Bone marrow smear
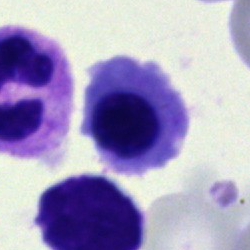 Q: What type of cell is this?
A: A nucleated red cell.